Brightfield, 40× oil-immersion objective. Bone marrow aspirate smear — 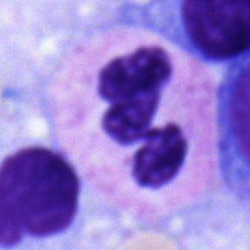

Showing a neutrophil (segmented).